Bone marrow smear; 40× objective, oil immersion — 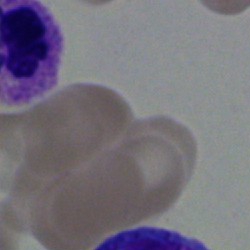Cell type — promyelocyte.